Bone marrow smear — 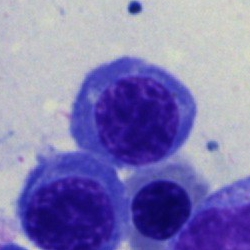 Q: What is shown here?
A: A nucleated red cell.